Bone marrow aspirate smear:
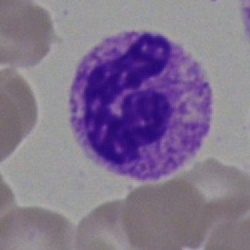The cell shown is a polymorphonuclear neutrophil.